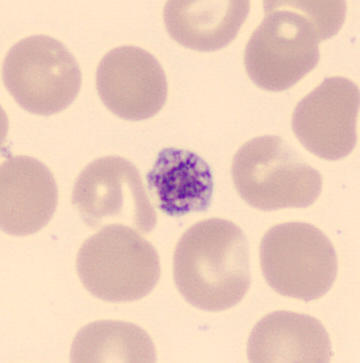This is a thrombocyte.